Field centered on one cell · May-Grünwald-Giemsa stain · bone marrow smear.
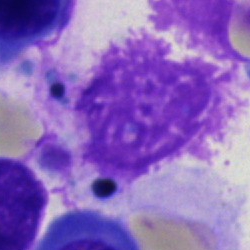
Impression — artefact.